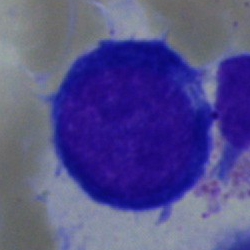
The morphological class is pronormoblast.